Bone marrow aspirate smear · cell of interest centered in the field
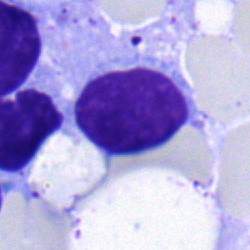
Impression — lymphocyte.